Peripheral blood smear · Romanowsky-type stain · image size 400×400 — 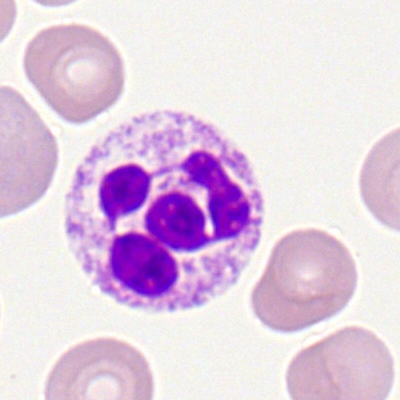

Classification: segmented neutrophil.